Peripheral blood smear.
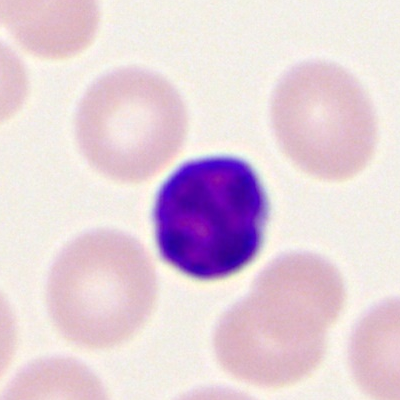

Q: What cell is this?
A: A lymphocyte.